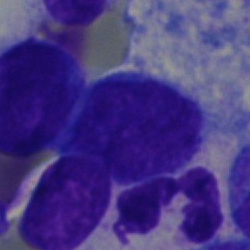Normoblast.